Bone marrow aspirate smear — 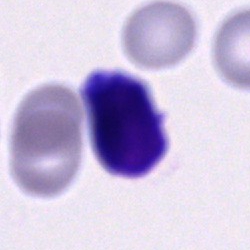 Morphology consistent with an unidentifiable cell.